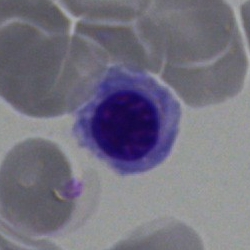

Q: Identify the cell.
A: A normoblast.